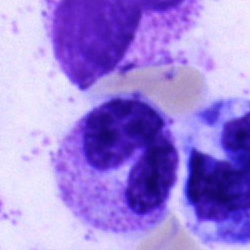

Morphology consistent with a neutrophil (segmented).